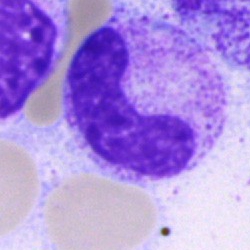

A band-form neutrophil on a bone marrow smear.